Bone marrow smear.
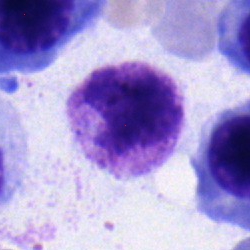

Specimen: bone marrow smear.
Morphological class: myelocyte.